Bone marrow aspirate smear · field centered on one cell · 250×250 px
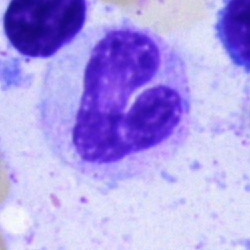A band neutrophil.